Peripheral blood film · Romanowsky stain · cropped around one cell
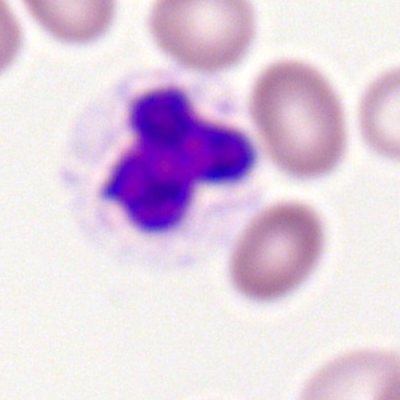Q: What type of cell is this?
A: A neutrophil (segmented).